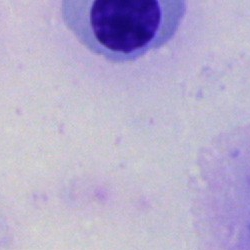
Classification: artefact.